250×250 · bone marrow smear: 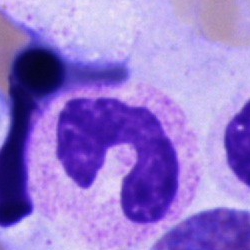This is a neutrophil (band).